Bone marrow aspirate smear · cropped around one cell · image size 250×250 — 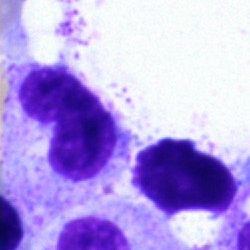Showing a stab cell.